Bone marrow aspirate smear
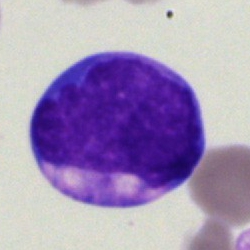

{"cell_type": "blast"}